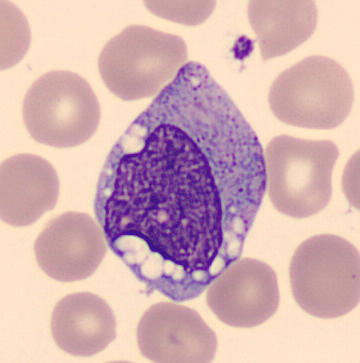 Preparation: Cropped around one cell. Peripheral blood smear. 360×363 px. Morphology consistent with a monocyte.